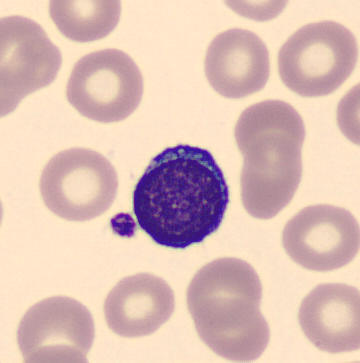

{"cell_type": "lymphocyte", "lineage": "lymphoid"}

Preparation: Peripheral blood smear.